Bone marrow aspirate smear · MGG-stained.
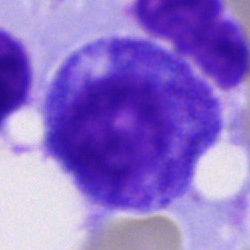 Cell = promyelocyte.